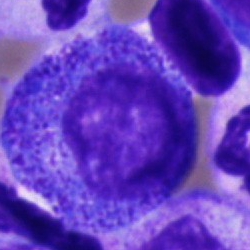Q: Identify the cell.
A: A progranulocyte.